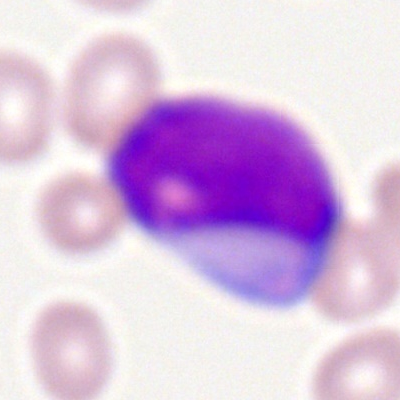
This is a myeloblast.